Bone marrow aspirate smear · cell of interest centered in the field:
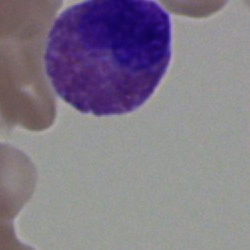

Classification — eosinophilic granulocyte.